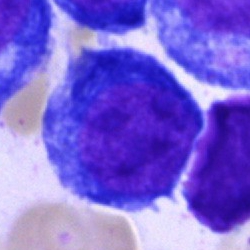Classification: proerythroblast.